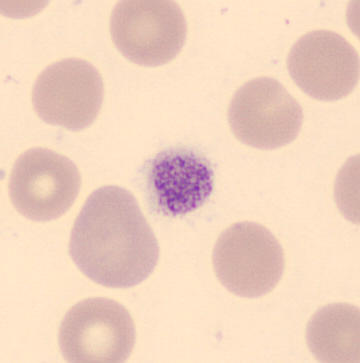 Image: Peripheral blood smear.

Impression → platelet (thrombocyte).